Bone marrow smear — 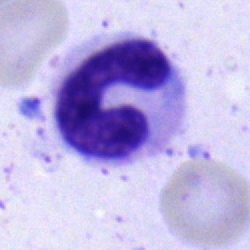

Specimen: bone marrow aspirate smear.
Cell: stab cell.
Lineage: myeloid.